Bone marrow smear · cell of interest centered in the field · MGG-stained — 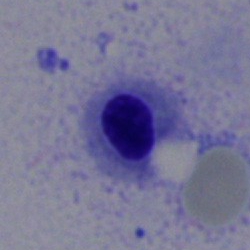 Q: What cell is this?
A: An erythroblast.